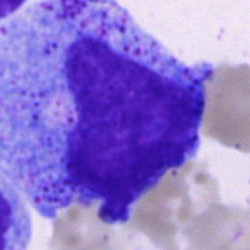Morphological class — progranulocyte.